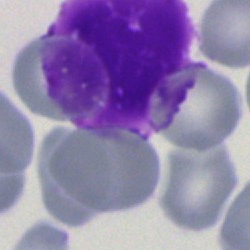
Q: What is shown here?
A: This is an artefact.